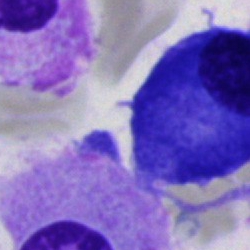

The cell shown is a plasmacyte.